Peripheral blood smear.
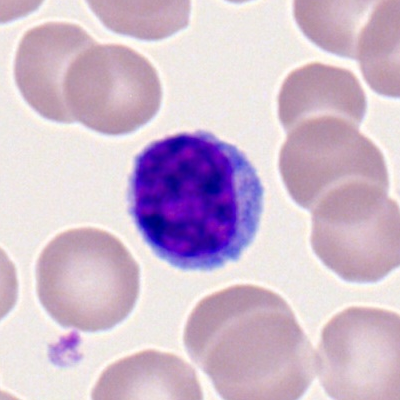

{"cell_type": "typical lymphocyte", "lineage": "lymphoid"}